Image size 250×250. Bone marrow smear. Cell of interest centered in the field
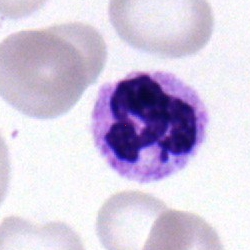 Classification: segmented neutrophil.